Brightfield, 40× oil-immersion objective · bone marrow aspirate smear · MGG-stained.
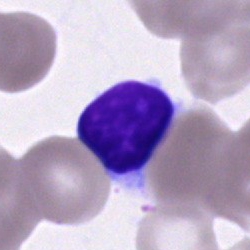

The cell is lymphocyte.